250 by 250 pixels · bone marrow smear: 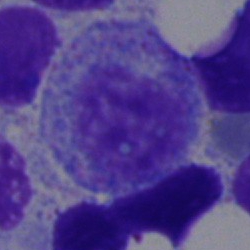 Q: What type of cell is this?
A: A promyelocyte.